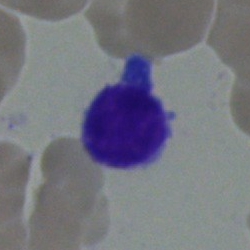 Morphological class = lymphocyte.